Bone marrow aspirate smear. 250×250 px:
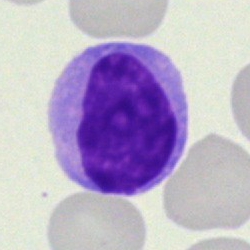{"cell_type": "lymphocyte"}